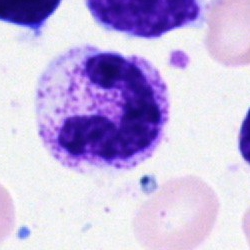 A neutrophil (segmented).